Peripheral blood film — 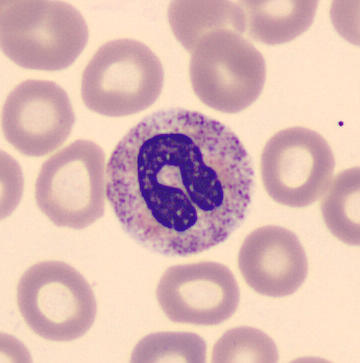

{"cell_type": "band-form neutrophil"}